Bone marrow smear:
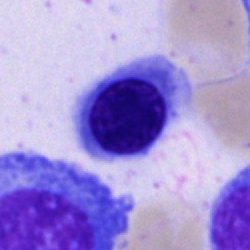
Specimen: bone marrow smear.
Cell type: nucleated red blood cell.